Bone marrow smear. 250×250
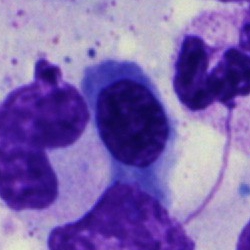
The cell shown is an erythroblast.